Bone marrow smear; Pappenheim-stained — 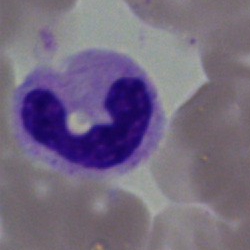{"cell_type": "polymorphonuclear neutrophil"}